Bone marrow aspirate smear. 250×250
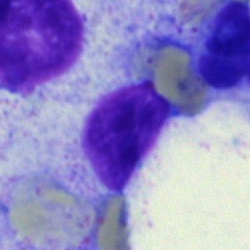 Morphology consistent with an unidentifiable cell.